400 by 400 pixels · peripheral blood smear · field centered on one cell — 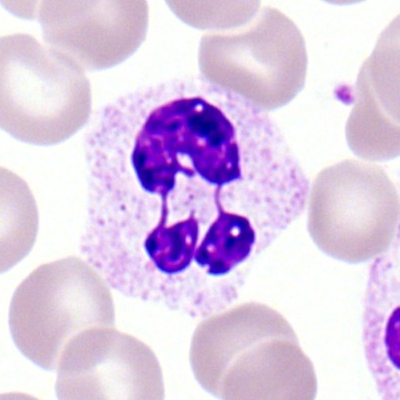

Showing a neutrophil (segmented).